Bone marrow aspirate smear; field centered on one cell:
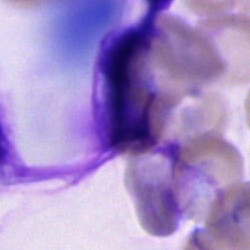

Q: What is shown here?
A: It is an artifact.